40× oil immersion; bone marrow aspirate smear
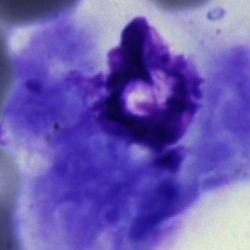Morphology — artifact.